Bone marrow aspirate smear
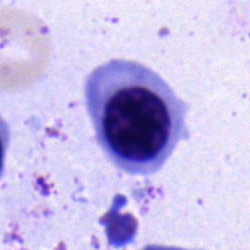
Morphology consistent with a nucleated red cell.